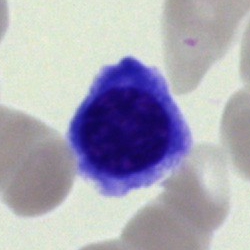

The cell type is normoblast.